Bone marrow smear; single-cell crop
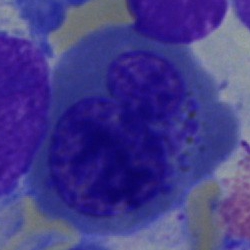 Impression — normoblast.